Bone marrow smear: 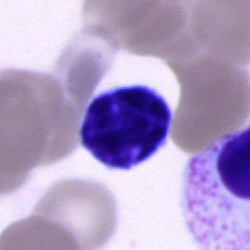 Q: Which cell type is shown here?
A: A lymphocyte.